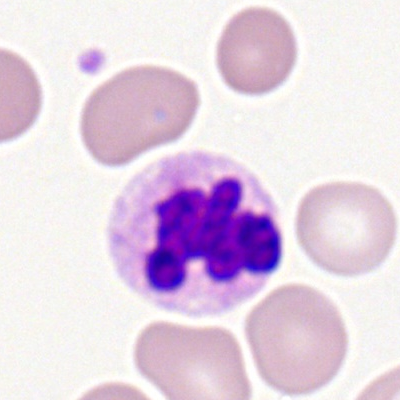

Morphology consistent with a polymorphonuclear neutrophil.